Bone marrow aspirate smear
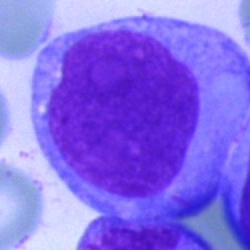Specimen: bone marrow aspirate smear.
Cell: blast cell.